Brightfield microscopy, 40× oil immersion. Bone marrow smear: 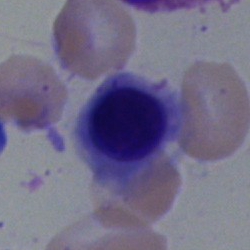Morphological class = nucleated red blood cell.